Peripheral blood smear
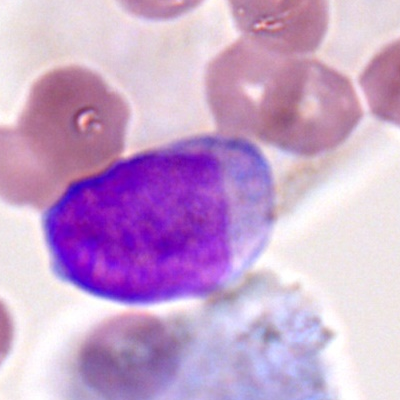
Q: What type of cell is this?
A: This is a myeloid blast.